Image size 250×250 · bone marrow smear: 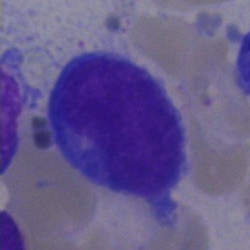

Morphology consistent with a blast.